May-Grünwald-Giemsa/Pappenheim stain · field centered on one cell · bone marrow aspirate smear — 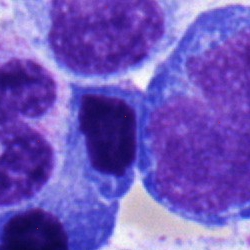 A lymphocyte.